Bone marrow aspirate smear
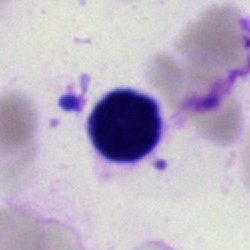
This is an artefact.